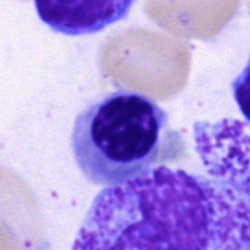

Morphological class: nucleated red blood cell.